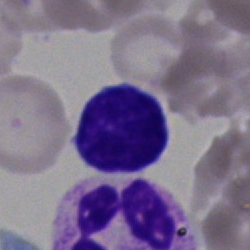

Cell at the center identified as a lymphocyte.